Bone marrow aspirate smear
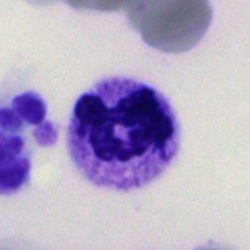 Morphology — segmented neutrophil.